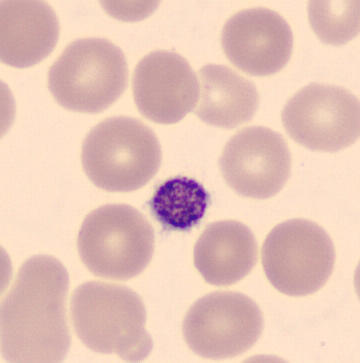 This is a thrombocyte.